Bone marrow aspirate smear · May-Grünwald-Giemsa stain.
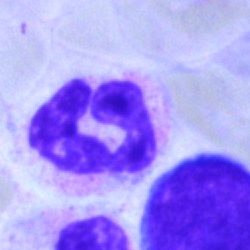Impression — segmented neutrophil.